Bone marrow smear — 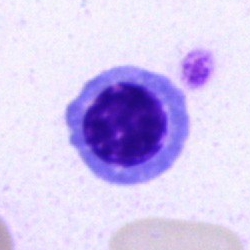

Nucleated red cell.